Bone marrow smear
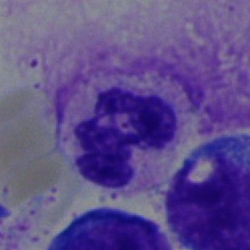
Q: What is the morphological classification of this cell?
A: It is a segmented neutrophil.